Bone marrow aspirate smear. May-Grünwald-Giemsa/Pappenheim stain — 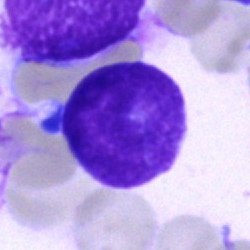
Classification: blast.